Bone marrow aspirate smear · 250 by 250 pixels:
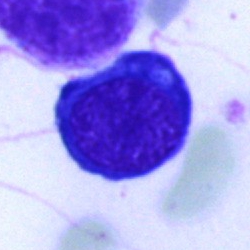 Q: Identify the cell.
A: A normoblast.